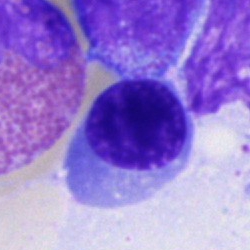Cell — normoblast.